40× oil immersion; bone marrow aspirate smear:
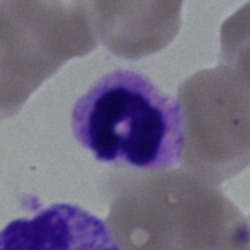
Morphology — neutrophil (segmented).